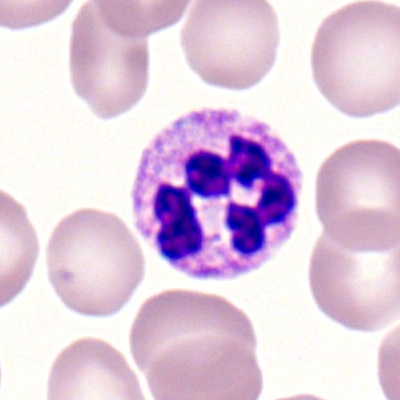

A neutrophil (segmented).